Bone marrow smear. Brightfield, 40× oil-immersion objective. Cropped around one cell: 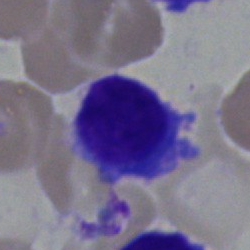Morphology → plasmacyte.